Peripheral blood smear:
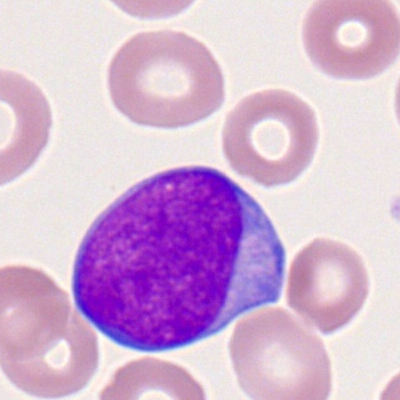
A myeloid blast.